Bone marrow smear — 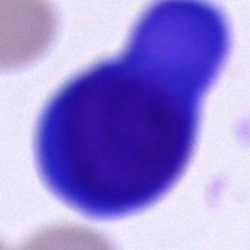

This is a plasma cell.